Bone marrow smear.
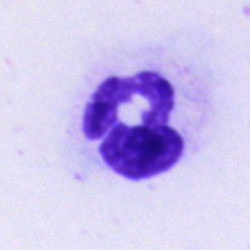 Neutrophil (segmented).